Bone marrow aspirate smear
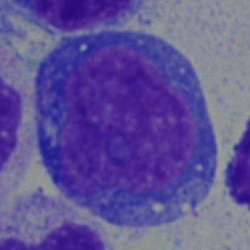

Cell type: blast.